Peripheral blood film: 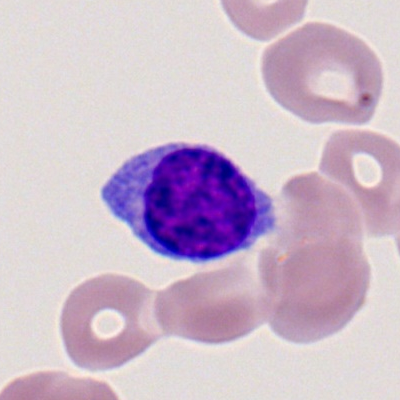
Cell type: lymphocyte.